Field centered on one cell · bone marrow aspirate smear · 40× objective, oil immersion
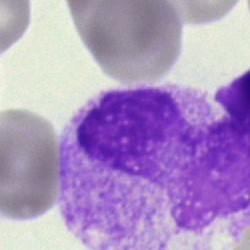

The cell shown is an artifact.